Single-cell crop; bone marrow aspirate smear
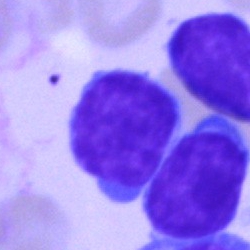 Lymphocyte.